Bone marrow aspirate smear: 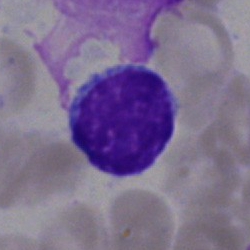 Specimen: bone marrow smear.
Cell type: lymphocyte.